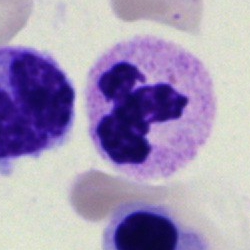 {"cell_type": "polymorphonuclear neutrophil"}